MGG-stained · single-cell crop · bone marrow aspirate smear
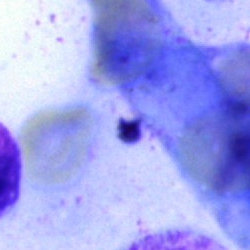

Cell: artifact.